Image size 250×250 · bone marrow smear:
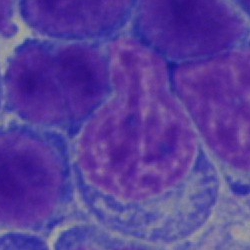
{"cell_type": "lymphocyte"}